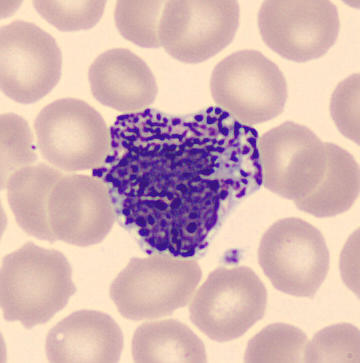Cell at the center identified as a basophil. Acquisition: May-Grünwald-Giemsa-stained · imaged on a CellaVision DM96 analyser · peripheral blood smear.